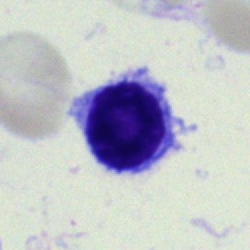Showing a lymphocyte.